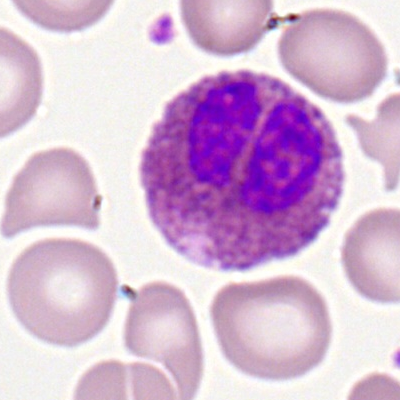
Impression → eosinophil.